Bone marrow aspirate smear.
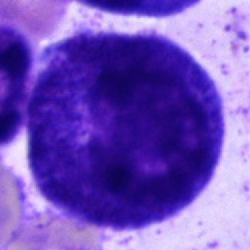 Q: What is shown here?
A: A promyelocyte.